Single-cell crop. Bone marrow aspirate smear — 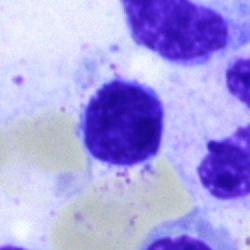

The cell shown is a lymphocyte.